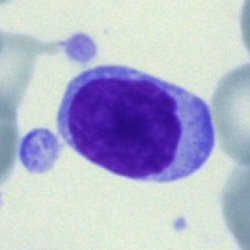The cell is lymphocyte.